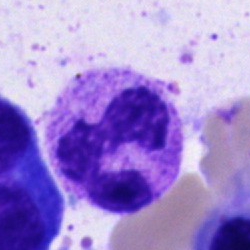
The cell is segmented neutrophil.